Bone marrow smear:
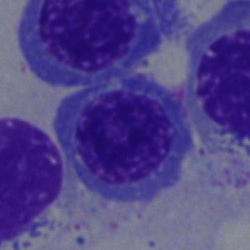

Morphological class: normoblast.